Bone marrow aspirate smear. MGG-stained: 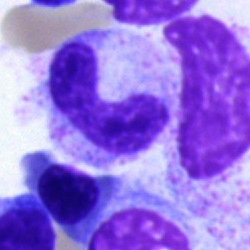Showing a stab cell.